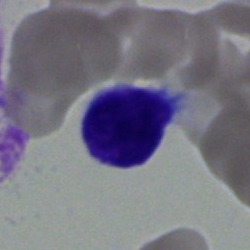Cell type = lymphocyte.